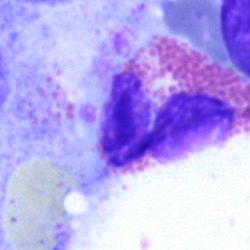

Specimen: bone marrow aspirate smear.
Morphological class: eosinophilic granulocyte.